Bone marrow aspirate smear:
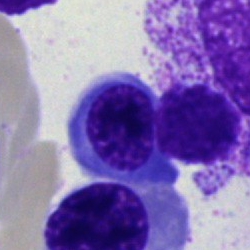

Specimen: bone marrow aspirate smear.
Classification: nucleated red blood cell.